Bone marrow smear · 250 by 250 pixels: 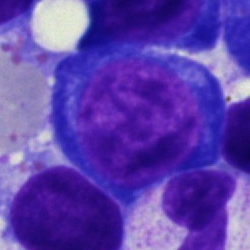

Morphology consistent with a pronormoblast.